250×250; bone marrow smear:
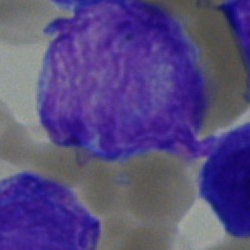

A blast.